Bone marrow aspirate smear: 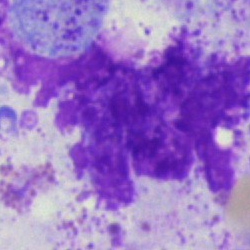
Cell: artefact.